Bone marrow smear: 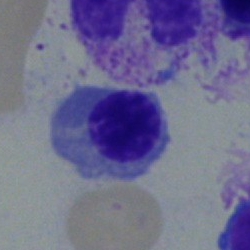 Showing an erythroblast.